Bone marrow aspirate smear — 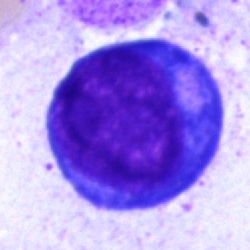
Morphology — proerythroblast.